Field centered on one cell. Bone marrow aspirate smear:
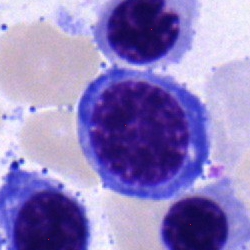
Showing a nucleated red blood cell.